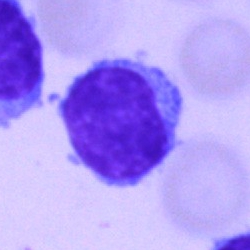Q: What type of cell is this?
A: Lymphocyte.